Bone marrow smear · 250×250 px: 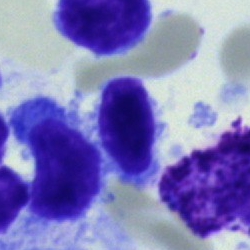Q: What is the morphological classification of this cell?
A: This is a lymphocyte.